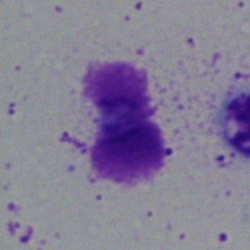Morphology — artifact.